Single-cell crop · bone marrow aspirate smear
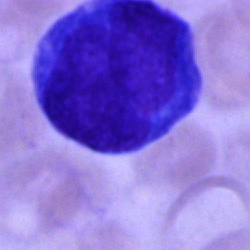
Morphology — blast.